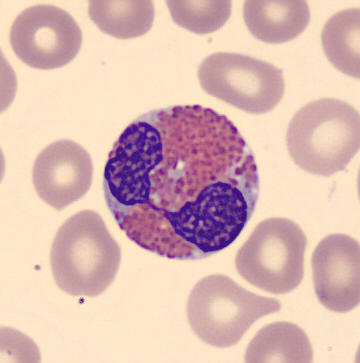
Specimen: peripheral blood film.
Classification: eosinophil.
Lineage: myeloid.